Bone marrow smear · 40× objective, oil immersion
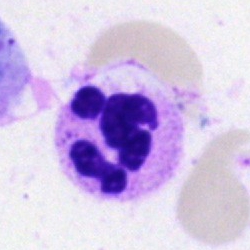

Q: What is the morphological classification of this cell?
A: It is a neutrophil (segmented).